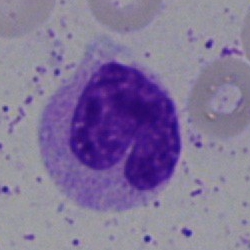

Morphological class — neutrophil (band).